Bone marrow smear; 250 by 250 pixels; single-cell crop
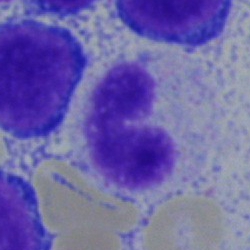 Cell — stab cell.